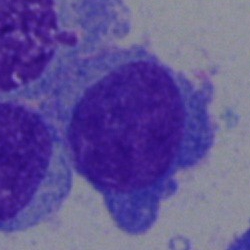 Morphology consistent with a plasmacyte.